Bone marrow aspirate smear:
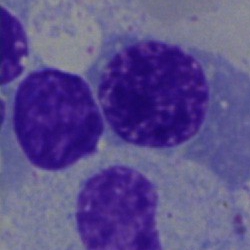
Morphology → erythroblast.